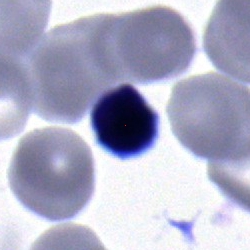 Cell at the center identified as a lymphocyte.